40× objective, oil immersion · bone marrow smear · single-cell crop.
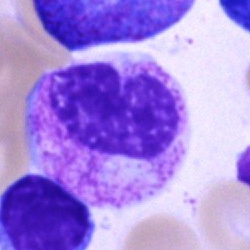

Classification — segmented neutrophil.